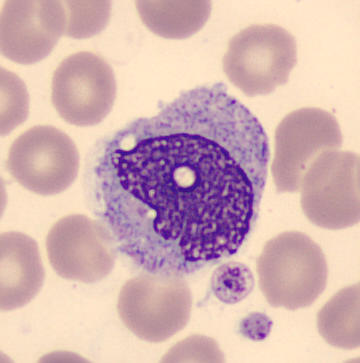

Field centered on one cell. Peripheral blood film.

This is a monocyte.